Bone marrow aspirate smear; cell of interest centered in the field; 40× objective, oil immersion
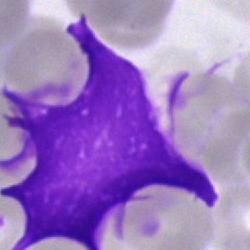
Q: What is shown here?
A: An artifact.